MGG-stained; bone marrow smear; 250 by 250 pixels.
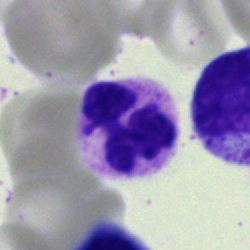A polymorphonuclear neutrophil.